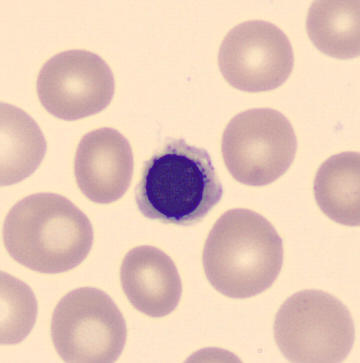Peripheral blood film, cell at the center — nucleated red cell.